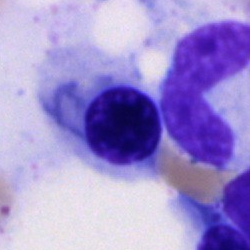

Single-cell crop from a bone marrow smear: nucleated red blood cell.